Bone marrow smear.
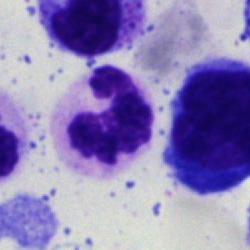The cell type is polymorphonuclear neutrophil.